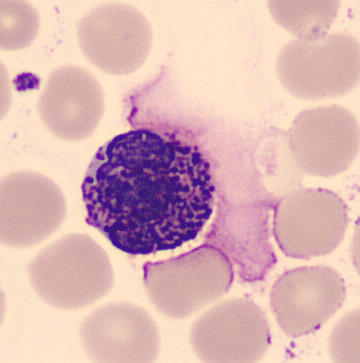 From a peripheral blood smear: a basophil.